40× oil immersion. Bone marrow smear — 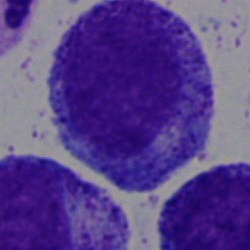
Morphological class = progranulocyte.